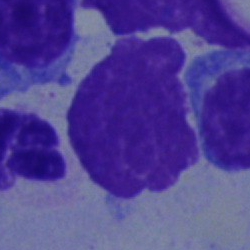
Bone marrow aspirate smear, cell at the center — artifact.